Bone marrow aspirate smear: 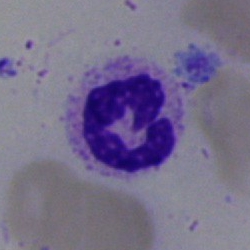Specimen: bone marrow smear.
Classification: segmented neutrophil.